Pappenheim-stained · bone marrow aspirate smear.
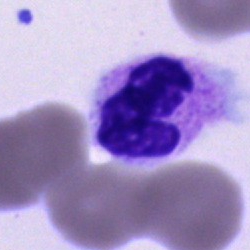The cell shown is a neutrophil (segmented).